Bone marrow aspirate smear · brightfield microscopy, 40× oil immersion
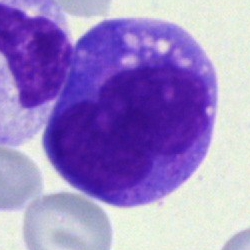

Morphology → monocyte.